Cropped around one cell · bone marrow aspirate smear
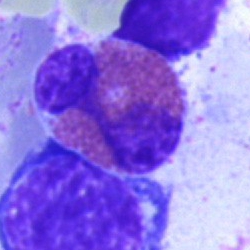 Morphology — eosinophilic granulocyte.